Field centered on one cell; bone marrow smear; 40× oil immersion.
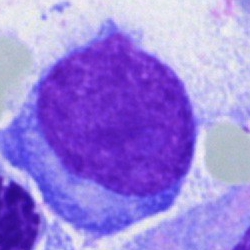

Morphological class: blast.